Peripheral blood smear: 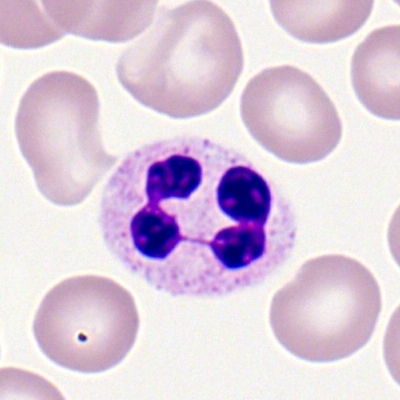 Morphology — neutrophil (segmented).